Bone marrow smear:
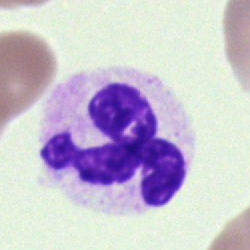Q: What is the morphological classification of this cell?
A: A neutrophil (segmented).